Bone marrow smear. 250×250. MGG-stained:
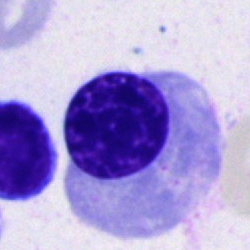Q: What cell is this?
A: This is a normoblast.